May-Grünwald-Giemsa stain · 250×250 px · bone marrow smear: 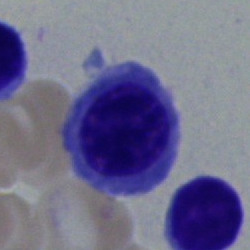Morphological class — nucleated red blood cell.